Bone marrow smear:
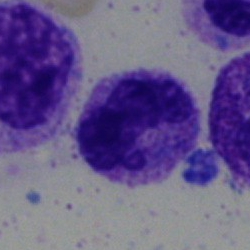 Morphological class = polymorphonuclear neutrophil.